Bone marrow smear — 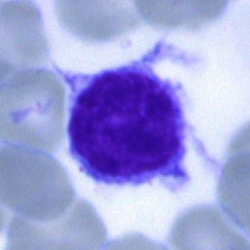{"cell_type": "hairy cell", "lineage": "lymphoid"}